Bone marrow aspirate smear. 250×250 px: 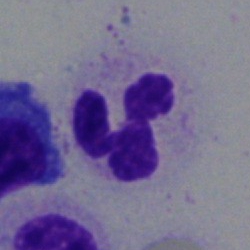
Segmented neutrophil.